Cropped around one cell; bone marrow smear
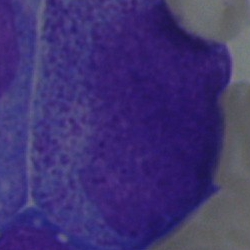

Q: What type of cell is this?
A: This is a promyelocyte.